Bone marrow smear: 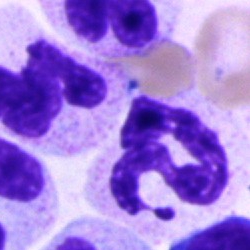

Specimen: bone marrow smear.
Cell type: segmented neutrophil.
Lineage: myeloid.